M8 digital microscope (Precipoint), 100× oil immersion. Peripheral blood film. Cropped around one cell: 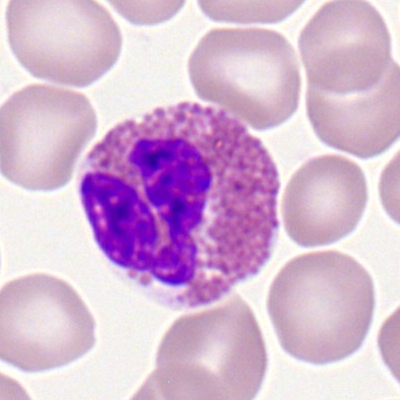

Morphology consistent with an eosinophilic granulocyte.